Bone marrow aspirate smear
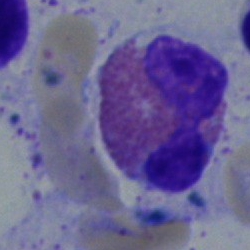The cell shown is an eosinophil.